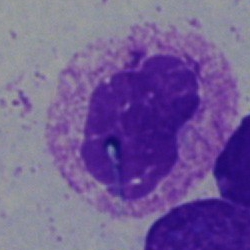A stab cell on a bone marrow smear.